Peripheral blood film.
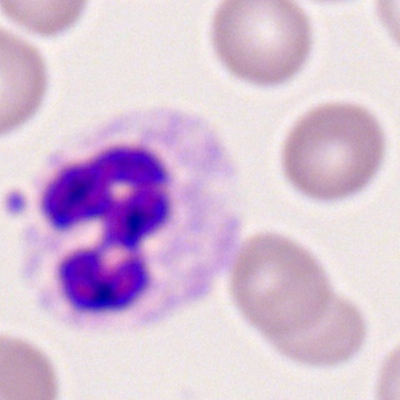
This is a polymorphonuclear neutrophil.